May-Grünwald-Giemsa stain. Single-cell crop. Bone marrow aspirate smear:
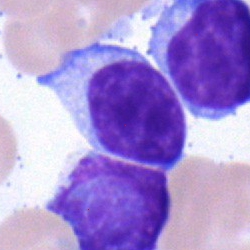The cell shown is a lymphocyte.